Bone marrow aspirate smear
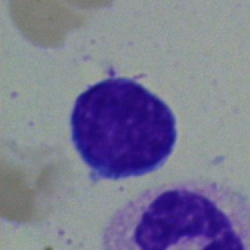Cell type: lymphocyte.